Bone marrow aspirate smear
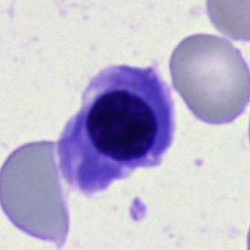

Cell type: nucleated red cell.